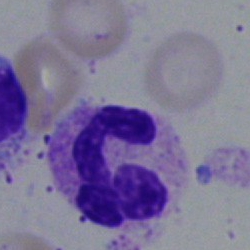Specimen: bone marrow aspirate smear.
Classification: segmented neutrophil.